Bone marrow smear — 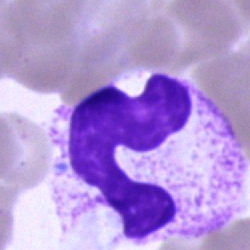Neutrophil (segmented).